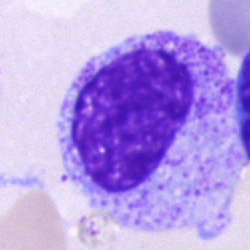 Specimen: bone marrow aspirate smear.
Cell: progranulocyte.
Lineage: myeloid.